Bone marrow aspirate smear
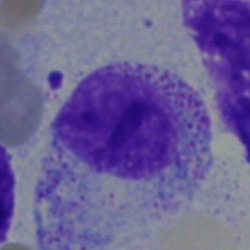 Morphology consistent with a myelocyte.